250×250 px; May-Grünwald-Giemsa stain; bone marrow aspirate smear — 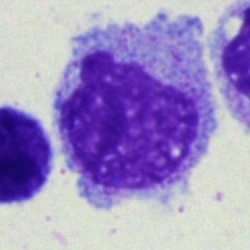

Morphology consistent with a progranulocyte.